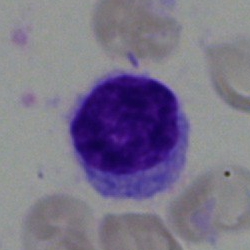 Showing a hairy cell.